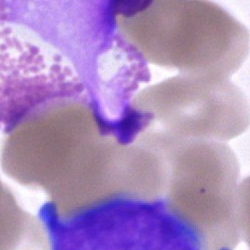

Impression → unidentifiable cell.